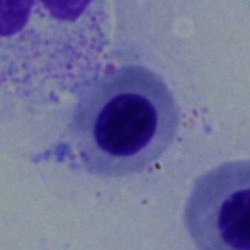

{"cell_type": "nucleated red blood cell", "lineage": "erythroid"}